Bone marrow aspirate smear; brightfield microscopy, 40× oil immersion
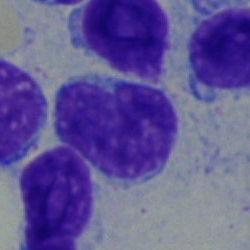

{"cell_type": "lymphocyte", "lineage": "lymphoid"}